Peripheral blood smear:
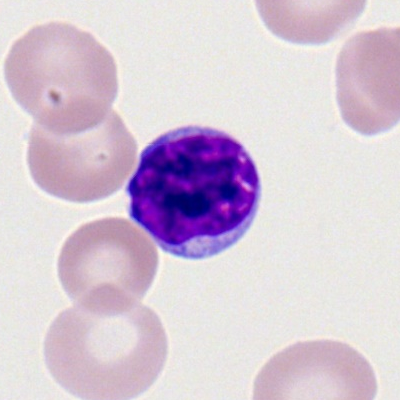The cell shown is a typical lymphocyte.